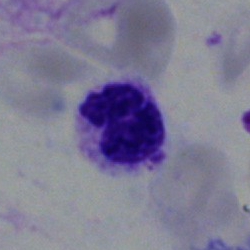

Bone marrow smear showing a neutrophil (segmented).